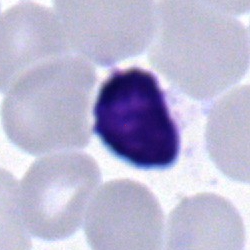 Bone marrow aspirate smear, cell at the center — lymphocyte.